Peripheral blood smear; Romanowsky stain; 400×400: 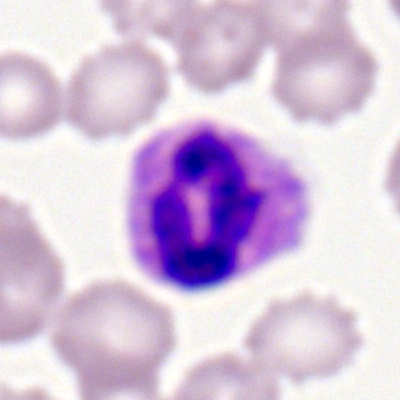 Cell at the center identified as a neutrophil (segmented).